Cropped around one cell · bone marrow aspirate smear:
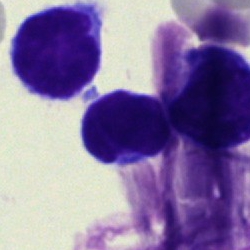

{"cell_type": "lymphocyte"}